Bone marrow aspirate smear
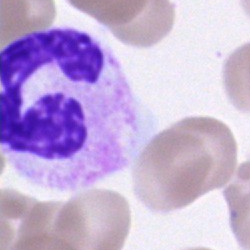The cell shown is a neutrophil (segmented).